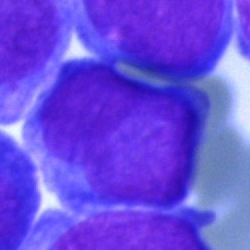
{"cell_type": "blast cell"}